Bone marrow aspirate smear
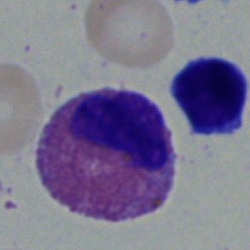

Cell — eosinophil.